Bone marrow aspirate smear — 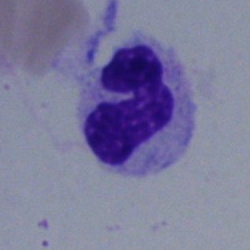

Cell: neutrophil (segmented).